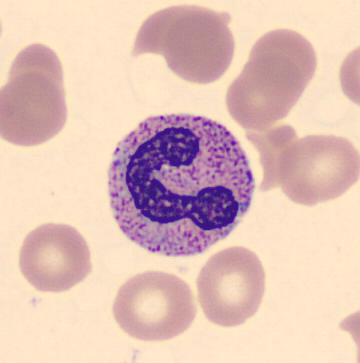 Specimen: peripheral blood smear.
Cell type: band-form neutrophil.
Lineage: myeloid.
Image: Image size 360×363; May-Grünwald-Giemsa-stained.